Bone marrow aspirate smear. MGG-stained. 250×250 — 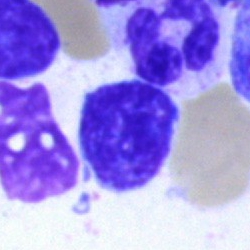

Specimen: bone marrow aspirate smear.
Classification: artefact.